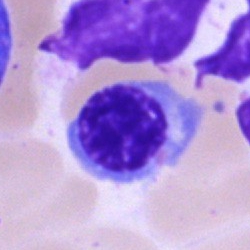Bone marrow aspirate smear, cell at the center — nucleated red cell.